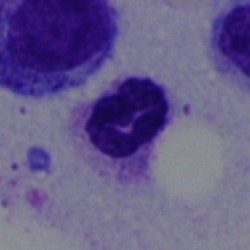

Q: What is the morphological classification of this cell?
A: Polymorphonuclear neutrophil.